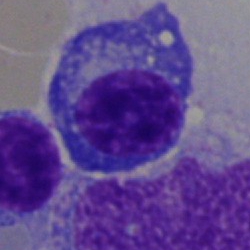
Morphology → plasma cell.